Bone marrow aspirate smear
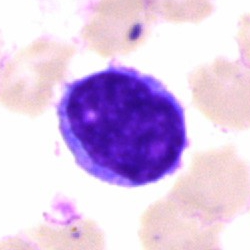
Morphology consistent with a lymphocyte.